Bone marrow smear: 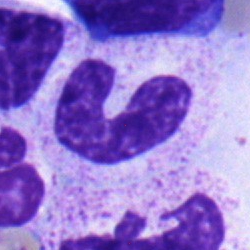Specimen: bone marrow smear.
Cell: neutrophil (band).